Bone marrow aspirate smear:
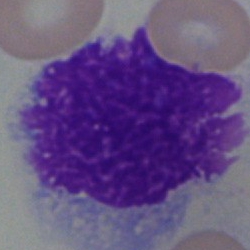 Cell type = artifact.